250 by 250 pixels. Bone marrow aspirate smear:
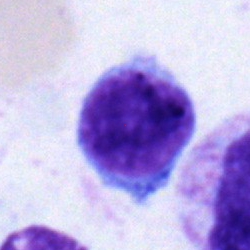

The cell type is lymphocyte.